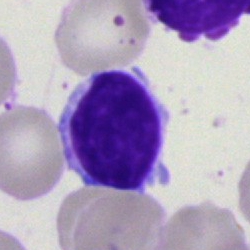

{"cell_type": "lymphocyte", "lineage": "lymphoid"}